Field centered on one cell · bone marrow smear · 40× oil immersion.
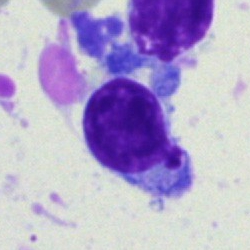 Cell — lymphocyte.